Bone marrow smear; field centered on one cell:
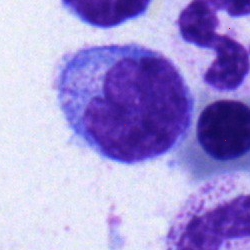
Morphology consistent with a monocyte.